250×250 px. Cropped around one cell. Bone marrow aspirate smear
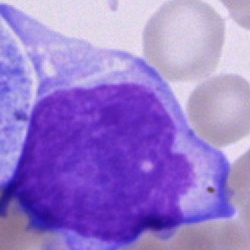Q: What is shown here?
A: This is a blast.